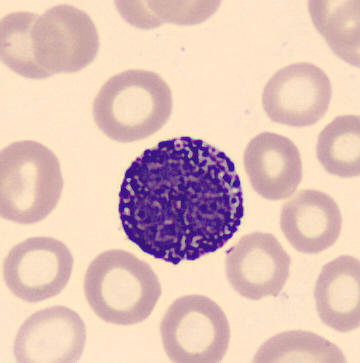

Morphology — basophilic granulocyte.